May-Grünwald-Giemsa/Pappenheim stain · bone marrow aspirate smear · cell of interest centered in the field — 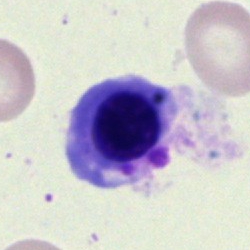 Morphological class = nucleated red blood cell.